Bone marrow aspirate smear:
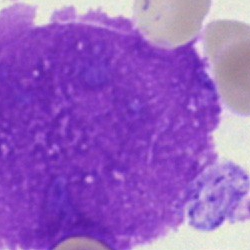Impression → artifact.